Bone marrow aspirate smear:
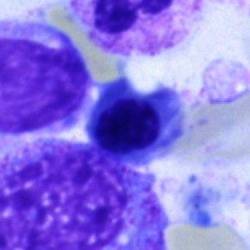
Classification: neutrophil (segmented).